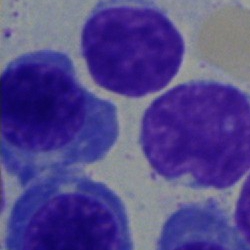 {"cell_type": "lymphocyte"}